Bone marrow aspirate smear: 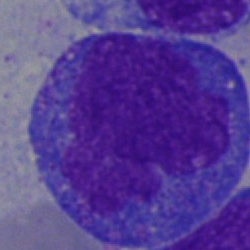

The cell shown is a monocyte.